Bone marrow smear:
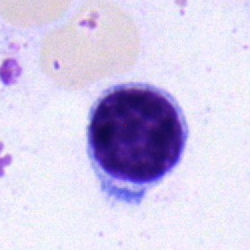 Morphology consistent with a lymphocyte.